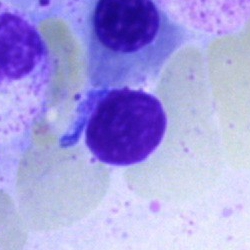Cell = lymphocyte.